250×250 px · brightfield, 40× oil-immersion objective · bone marrow aspirate smear.
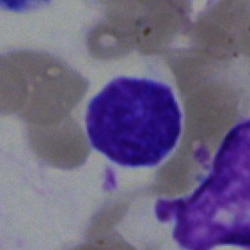Specimen: bone marrow smear.
Morphological class: lymphocyte.
Lineage: lymphoid.